40× oil immersion · bone marrow smear
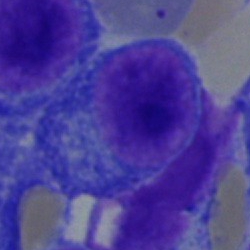
Impression — plasmacyte.